Bone marrow smear; brightfield, 40× oil-immersion objective — 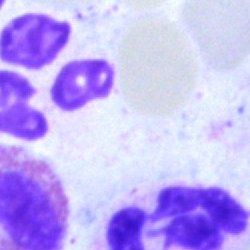 Showing an artefact.